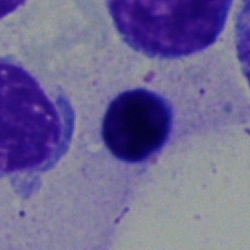

{"cell_type": "nucleated red cell"}